Bone marrow aspirate smear. 40× oil immersion.
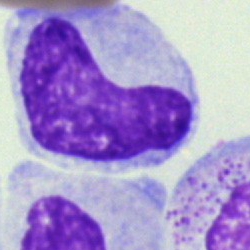 Cell — metamyelocyte.